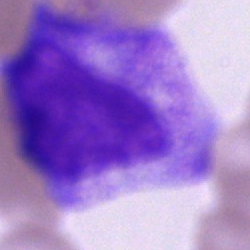Specimen: bone marrow smear.
Cell type: promyelocyte.